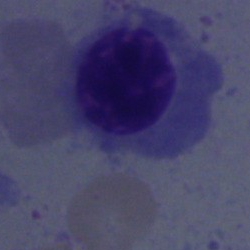Cell — nucleated red cell.